Bone marrow aspirate smear:
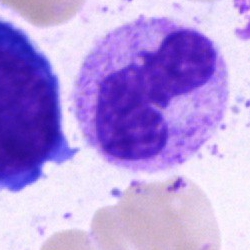 Q: What is the morphological classification of this cell?
A: A neutrophil (band).